May-Grünwald-Giemsa/Pappenheim stain. Bone marrow aspirate smear: 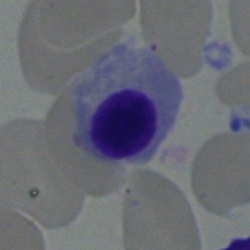A nucleated red blood cell.